Peripheral blood smear
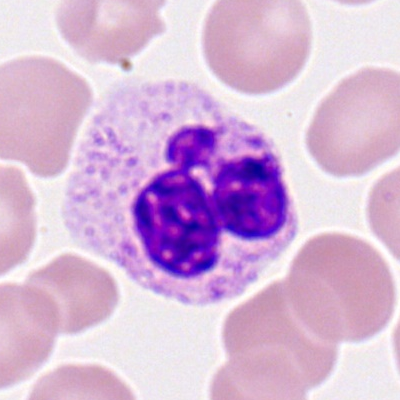Cell: segmented neutrophil.